Bone marrow aspirate smear
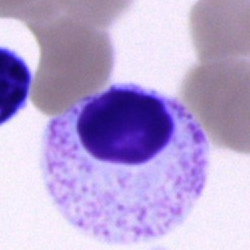
Specimen: bone marrow aspirate smear.
Morphological class: unidentifiable cell.